40× objective, oil immersion · bone marrow aspirate smear · 250×250: 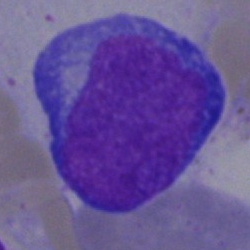

Morphology — blast cell.